250×250; bone marrow aspirate smear; May-Grünwald-Giemsa stain:
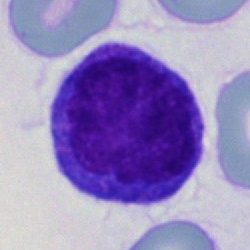

Classification — blast.